Bone marrow smear: 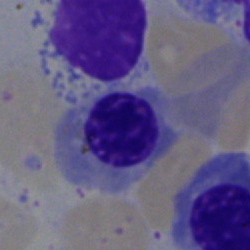

Morphological class — nucleated red blood cell.